Bone marrow smear — 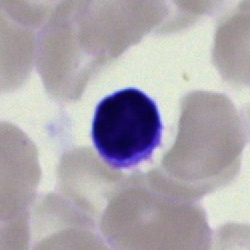 Cell: lymphocyte.